250×250 px. Cropped around one cell. Bone marrow smear: 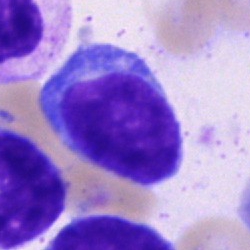
This is a lymphocyte.